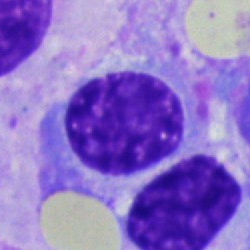 Morphology — plasma cell.